Bone marrow smear; 250 by 250 pixels: 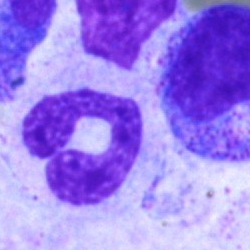

Cell type = polymorphonuclear neutrophil.